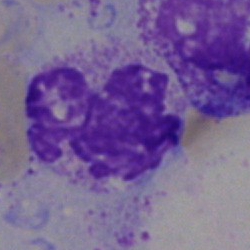Morphology consistent with a segmented neutrophil.